Bone marrow aspirate smear · brightfield microscopy, 40× oil immersion · cropped around one cell.
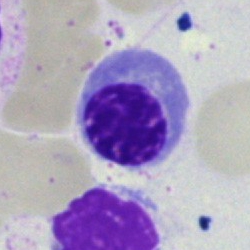

Q: Which cell type is shown here?
A: This is an erythroblast.